Bone marrow smear — 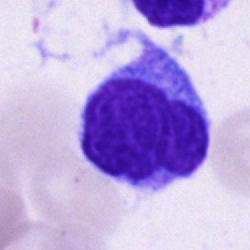

Cell at the center identified as a monocyte.